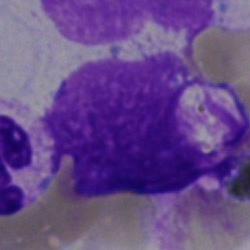 Bone marrow smear showing an artefact.